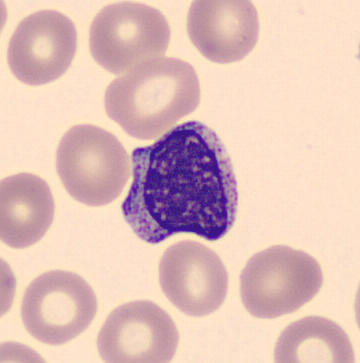Specimen: peripheral blood smear.
Classification: myelocyte.

CellaVision DM96 digital cell image.